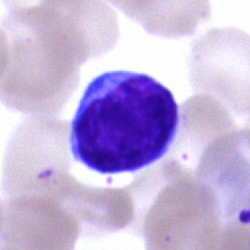Specimen: bone marrow aspirate smear.
Classification: lymphocyte.